Bone marrow aspirate smear
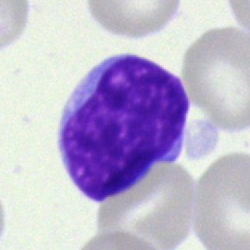
Q: What is the morphological classification of this cell?
A: It is a blast.